Bone marrow smear
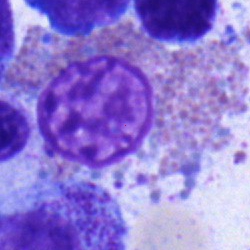Specimen: bone marrow smear.
Morphological class: eosinophilic granulocyte.
Lineage: myeloid.